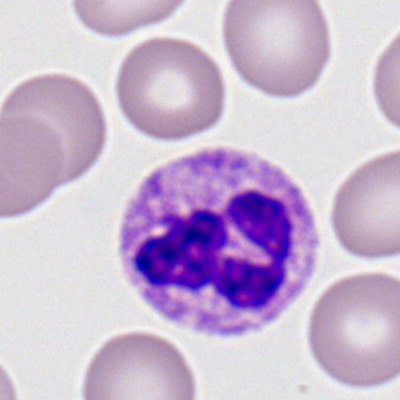 Morphological class — polymorphonuclear neutrophil.